Bone marrow aspirate smear
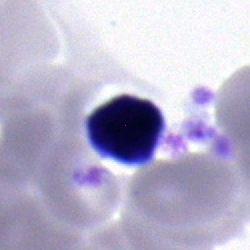 Cell at the center identified as a lymphocyte.